Cropped around one cell; bone marrow smear
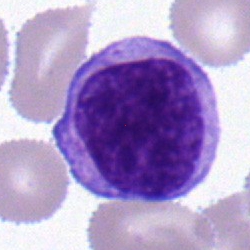Classification = lymphocyte.